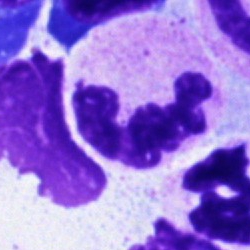 Q: Identify the cell.
A: This is a segmented neutrophil.